Bone marrow smear: 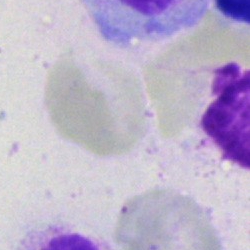
Q: What is shown here?
A: It is an artifact.